Cropped around one cell. 250×250. Bone marrow aspirate smear: 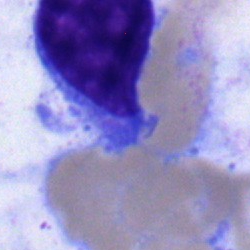

Specimen: bone marrow aspirate smear.
Classification: blast.